Peripheral blood smear; 400×400.
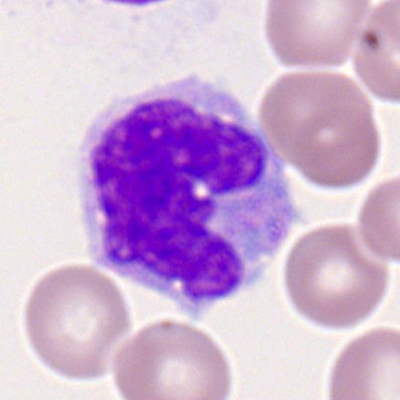
The cell is monocyte.